250 by 250 pixels · bone marrow smear · Pappenheim-stained: 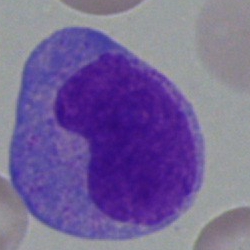 Impression — monocyte.